Bone marrow aspirate smear — 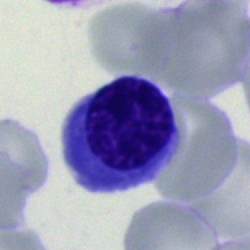Q: What is the morphological classification of this cell?
A: This is an erythroblast.